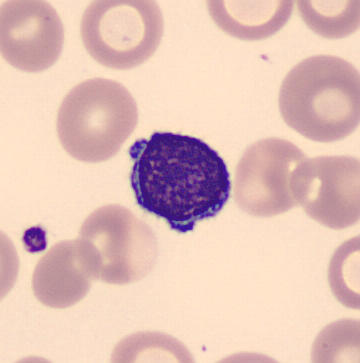

Cell = lymphocyte.